Bone marrow smear — 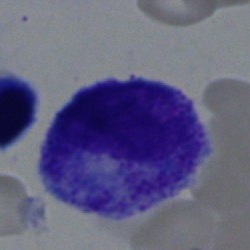
The morphological class is myelocyte.